Bone marrow aspirate smear — 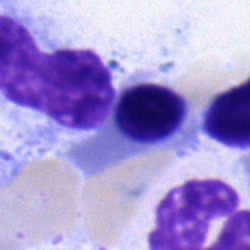

Cell — nucleated red cell.